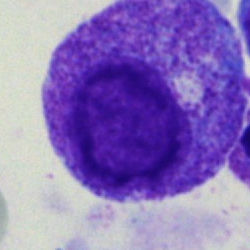
Bone marrow smear showing a myelocyte.